Bone marrow aspirate smear. Field centered on one cell.
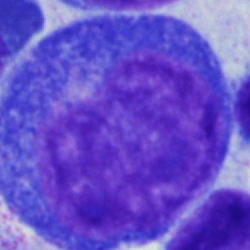Showing a promyelocyte.